250 by 250 pixels; single-cell crop; bone marrow aspirate smear.
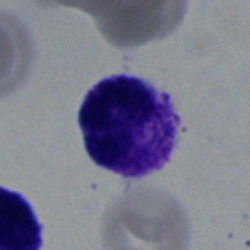

Impression → neutrophil (segmented).